Cropped around one cell. Bone marrow smear:
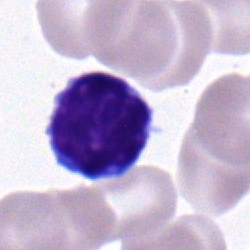Specimen: bone marrow smear.
Cell type: lymphocyte.
Lineage: lymphoid.